Bone marrow smear: 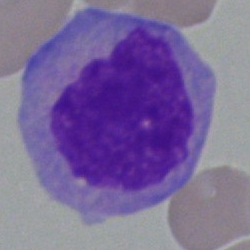

Specimen: bone marrow aspirate smear.
Morphological class: monocyte.
Lineage: myeloid.